Peripheral blood film. Romanowsky-stained.
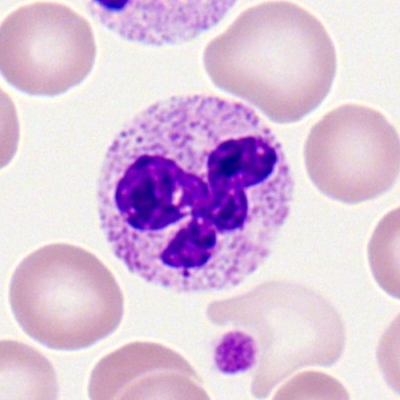 Neutrophil (segmented).